Cell of interest centered in the field. Peripheral blood film: 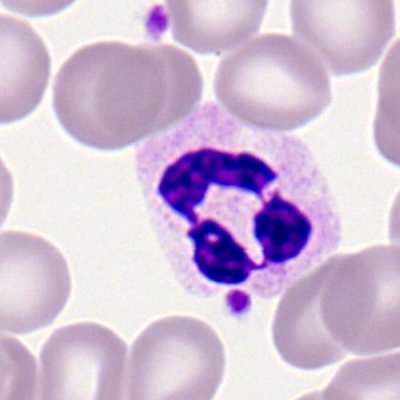
This is a polymorphonuclear neutrophil.